Bone marrow aspirate smear: 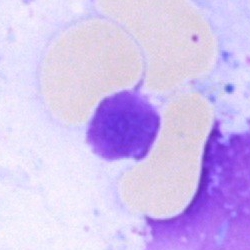

Showing an artifact.